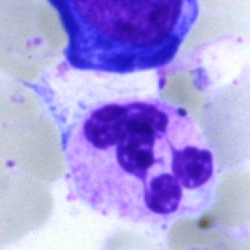
{"cell_type": "polymorphonuclear neutrophil", "lineage": "myeloid"}